Brightfield, 40× oil-immersion objective · bone marrow smear
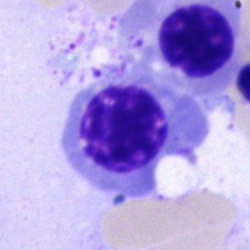

Morphology consistent with an erythroblast.